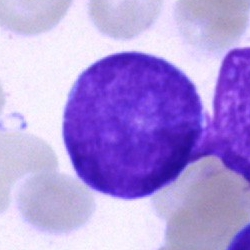

Cell type: blast cell.